Brightfield microscopy, 40× oil immersion; bone marrow smear.
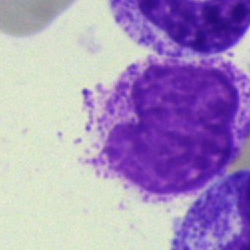An artefact.